Bone marrow aspirate smear; cropped around one cell:
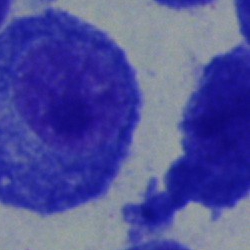
Cell at the center identified as a plasmacyte.